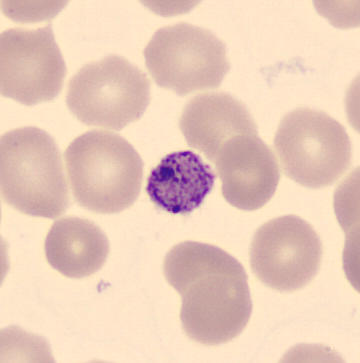Image: Peripheral blood film. Image size 360×363.

Identified as a thrombocyte.